40× objective, oil immersion; bone marrow smear: 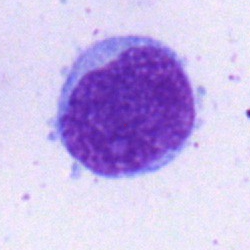Cell at the center identified as a lymphocyte.